40× oil immersion; bone marrow aspirate smear:
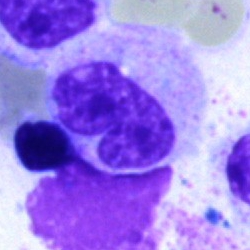 Q: Identify the cell.
A: It is a metamyelocyte.